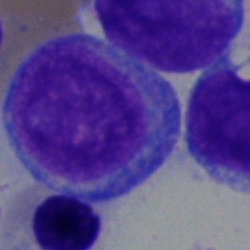Impression — blast.